Bone marrow aspirate smear.
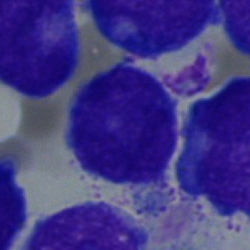
Impression → blast cell.